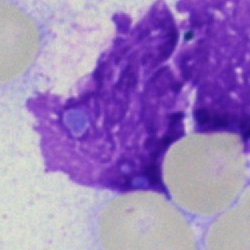 Showing an artefact.